Peripheral blood smear; M8 digital microscope (Precipoint), 100× oil immersion; Romanowsky-type stain:
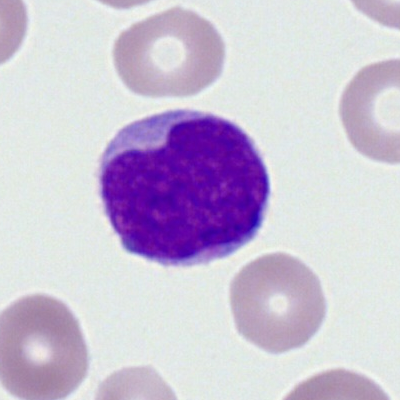Q: What is the morphological classification of this cell?
A: It is a myeloblast.